Bone marrow smear
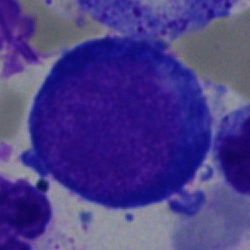Impression → nucleated red cell.